Pappenheim-stained; bone marrow aspirate smear:
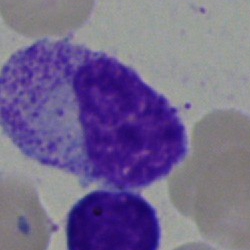

Morphological class — myelocyte.